Bone marrow smear · 250 by 250 pixels: 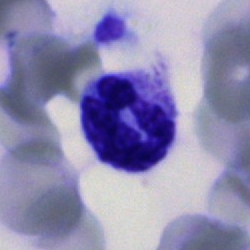
Q: Which cell type is shown here?
A: It is a neutrophil (segmented).